Bone marrow smear
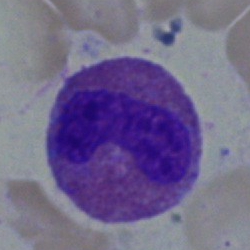 Classification = eosinophil.